Bone marrow aspirate smear · cell of interest centered in the field — 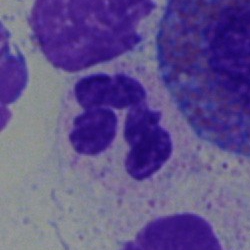

Classification — polymorphonuclear neutrophil.